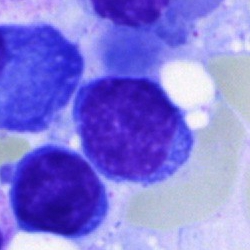
Cell type: lymphocyte.